Peripheral blood smear.
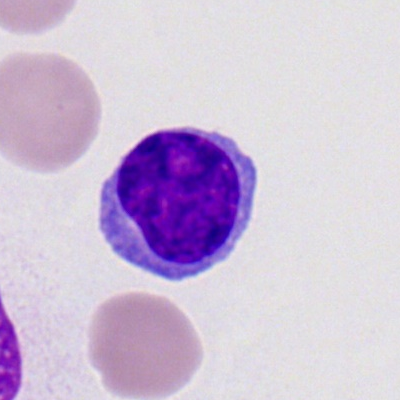 Cell type = lymphocyte.